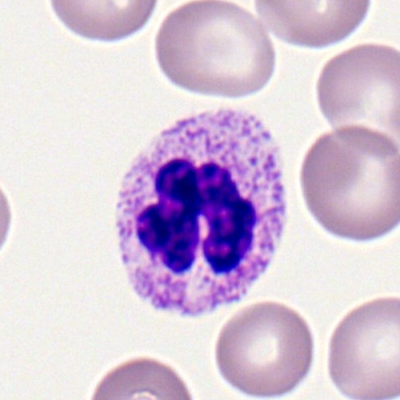
The cell shown is a segmented neutrophil.